Bone marrow aspirate smear · brightfield, 40× oil-immersion objective · May-Grünwald-Giemsa stain:
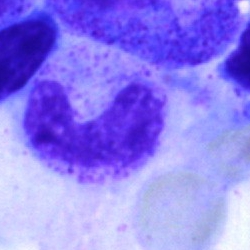

Morphology consistent with a stab cell.